250 by 250 pixels. 40× objective, oil immersion. Bone marrow smear — 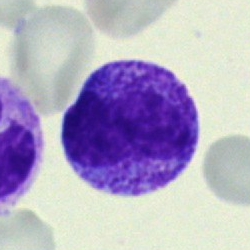
Specimen: bone marrow smear.
Cell type: metamyelocyte.
Lineage: myeloid.